Bone marrow aspirate smear.
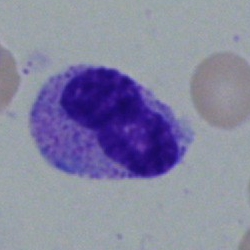

Classification: metamyelocyte.